Bone marrow smear — 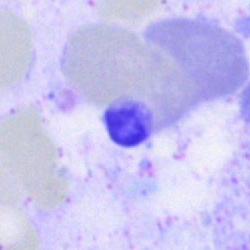Cell at the center identified as an artifact.